Bone marrow smear; 250×250:
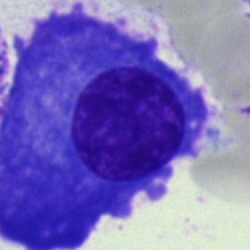

Morphology — plasmacyte.